Bone marrow aspirate smear · cell of interest centered in the field · 250×250: 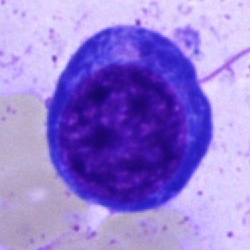
Specimen: bone marrow smear.
Cell type: proerythroblast.